250×250 · cropped around one cell · bone marrow smear.
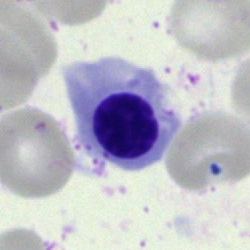 Classification — nucleated red cell.